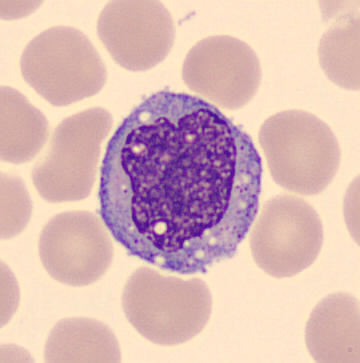
Q: Identify the cell.
A: Monocyte.